250×250. Bone marrow smear. 40× objective, oil immersion:
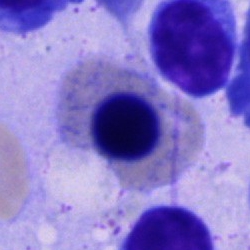 Morphology consistent with a nucleated red blood cell.